Bone marrow smear
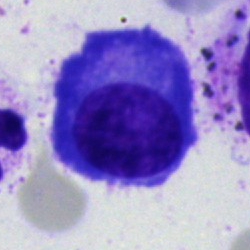

Specimen: bone marrow smear.
Classification: plasmacyte.
Lineage: lymphoid.